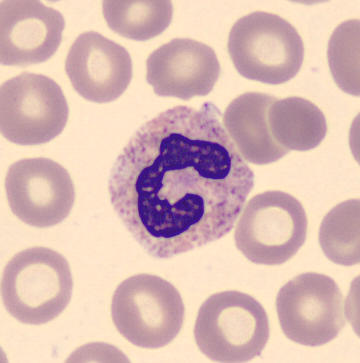 Preparation: MGG-stained · peripheral blood film · field centered on one cell. Segmented neutrophil.